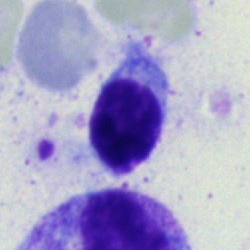This is a lymphocyte.